Bone marrow aspirate smear · 250×250 — 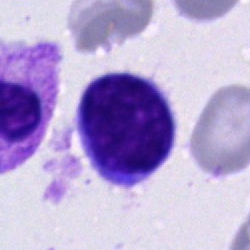 The cell shown is a lymphocyte.